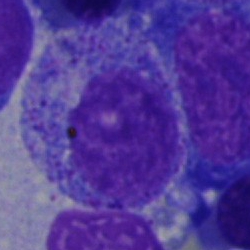
Classification: progranulocyte.